Peripheral blood smear · Romanowsky stain · 100× oil immersion, 14.14 px/µm — 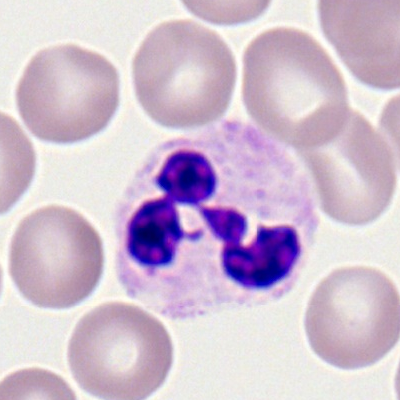
Morphology — neutrophil (segmented).